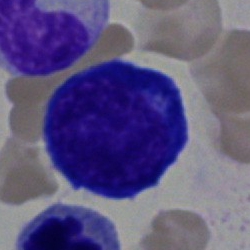 {"cell_type": "nucleated red cell"}